Bone marrow aspirate smear
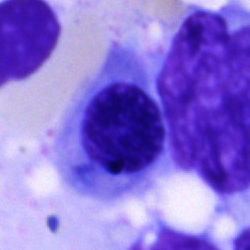
A normoblast.